Bone marrow aspirate smear.
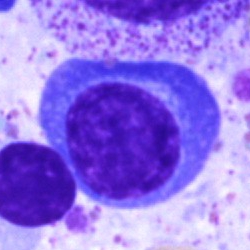A plasma cell.